Bone marrow smear. Brightfield, 40× oil-immersion objective: 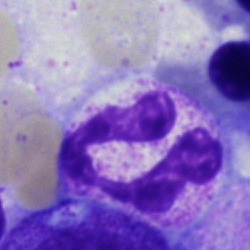
Cell = polymorphonuclear neutrophil.